Bone marrow aspirate smear — 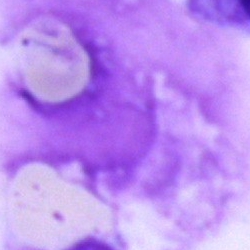Cell at the center identified as an artifact.